Peripheral blood smear.
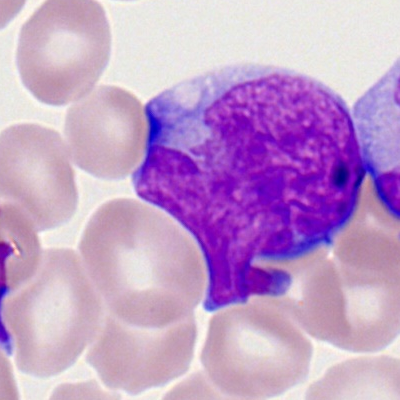
Morphology — myeloid blast.